250 by 250 pixels · bone marrow aspirate smear
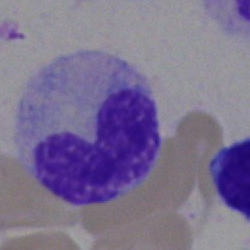
The classification is band-form neutrophil.